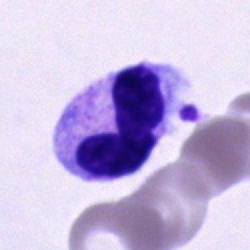Morphological class: band-form neutrophil.